Cell of interest centered in the field · May-Grünwald-Giemsa/Pappenheim stain · bone marrow aspirate smear: 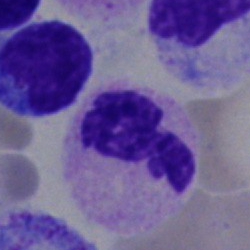
The morphological class is segmented neutrophil.